Bone marrow smear: 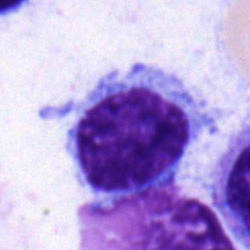Classification: lymphocyte.